Brightfield microscopy, 40× oil immersion; bone marrow smear:
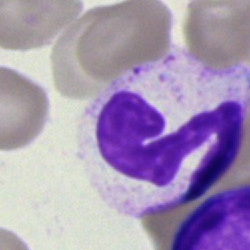
Classification — polymorphonuclear neutrophil.